Bone marrow smear:
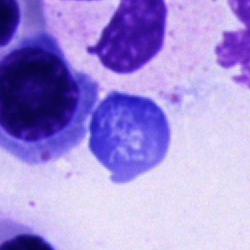 Unidentifiable cell.